Cropped around one cell; bone marrow smear:
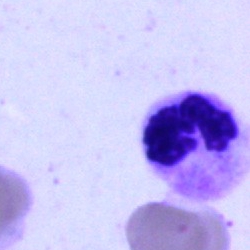 The cell type is neutrophil (segmented).